Peripheral blood film
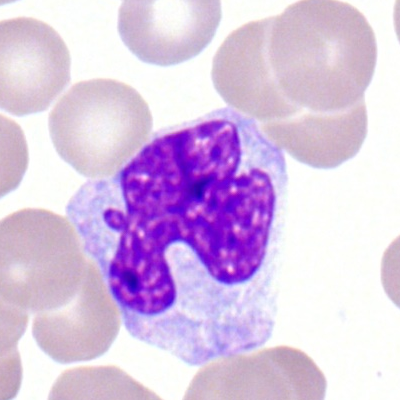

Impression → monocyte.